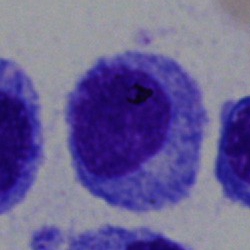 Q: What type of cell is this?
A: It is a promyelocyte.